Bone marrow aspirate smear: 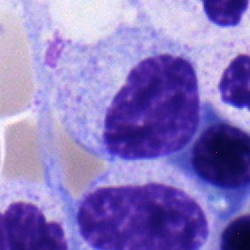 Cell at the center identified as a myelocyte.